Peripheral blood film:
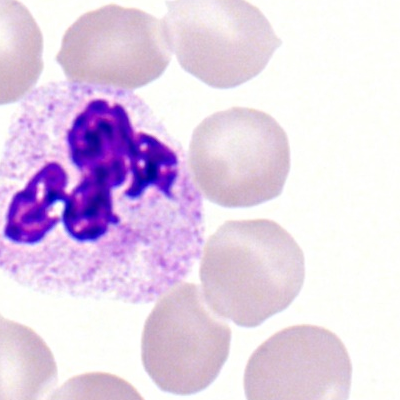 This is a polymorphonuclear neutrophil.